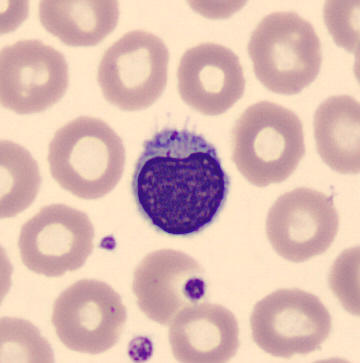

Specimen: peripheral blood smear.
Cell type: lymphocyte.